Bone marrow aspirate smear; brightfield microscopy, 40× oil immersion; cropped around one cell: 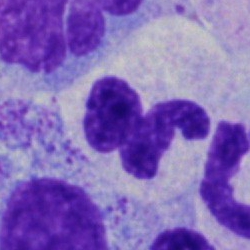

Impression — neutrophil (segmented).